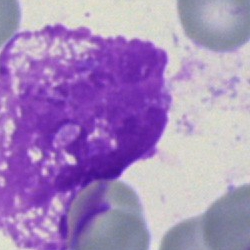

Specimen: bone marrow aspirate smear.
Classification: artifact.